May-Grünwald-Giemsa/Pappenheim stain. Bone marrow aspirate smear
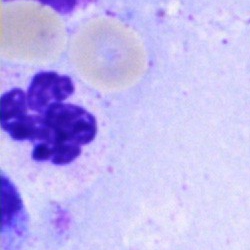 Showing a polymorphonuclear neutrophil.